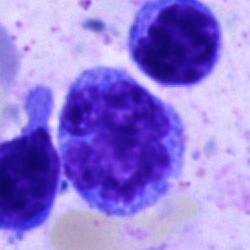 Q: What type of cell is this?
A: This is a monocyte.